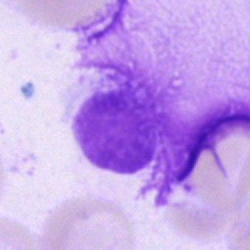
Single-cell crop from a bone marrow smear: artefact.